Bone marrow aspirate smear — 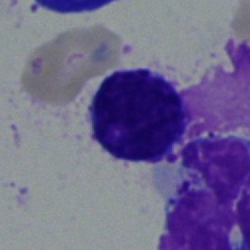

This is a lymphocyte.